Field centered on one cell. Bone marrow aspirate smear — 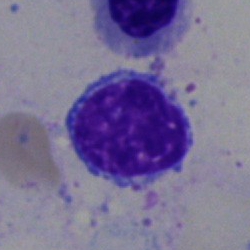 Cell: lymphocyte.